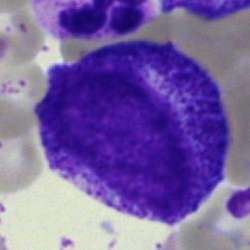
The cell type is progranulocyte.